Peripheral blood film; Romanowsky-type stain; image size 400×400:
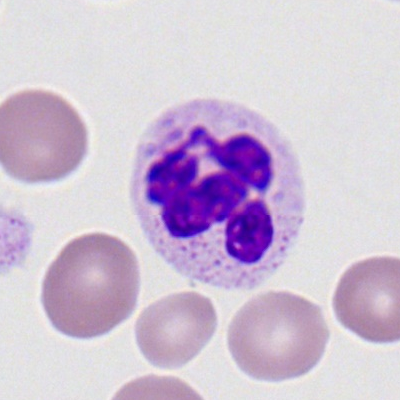

Classification: segmented neutrophil.